Pappenheim-stained · bone marrow smear · 40× oil immersion — 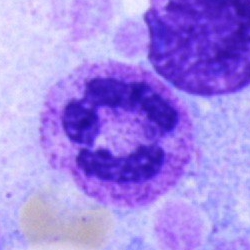Impression — neutrophil (segmented).